Single-cell crop · Romanowsky-stained · peripheral blood film
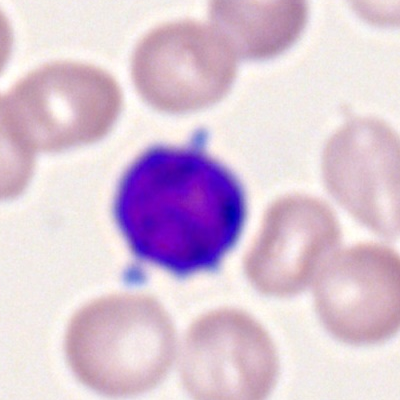
Q: What cell is this?
A: This is a typical lymphocyte.